Peripheral blood smear.
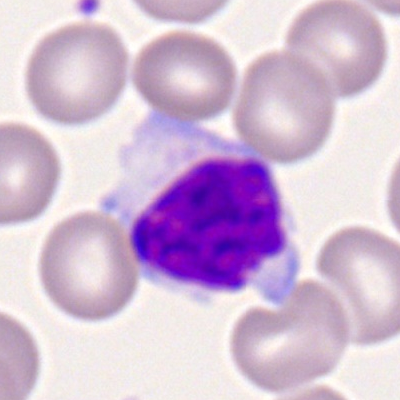Specimen: peripheral blood smear.
Classification: lymphocyte.
Lineage: lymphoid.